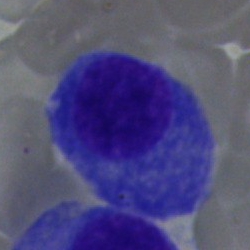Q: What cell is this?
A: It is a plasma cell.